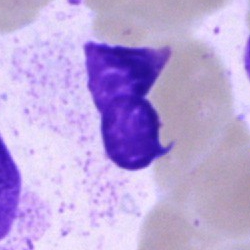The cell type is artifact.